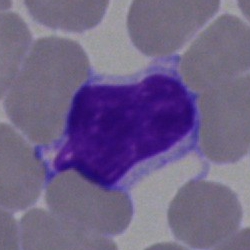Q: What is shown here?
A: A lymphocyte.